Bone marrow smear
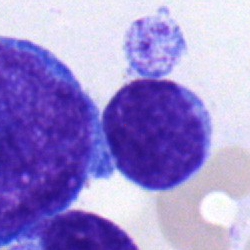 Lymphocyte.